40× oil immersion · bone marrow aspirate smear · Pappenheim-stained: 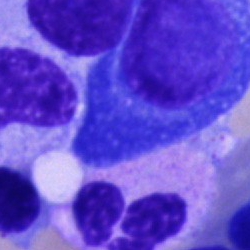 Morphological class — plasmacyte.